Peripheral blood film — 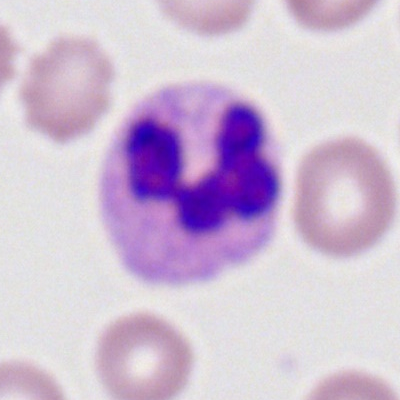
Showing a polymorphonuclear neutrophil.